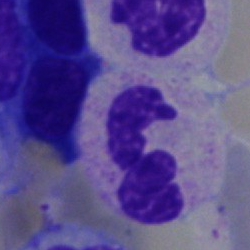
Specimen: bone marrow aspirate smear.
Cell: neutrophil (segmented).